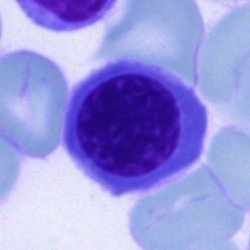 Erythroblast.